Bone marrow aspirate smear — 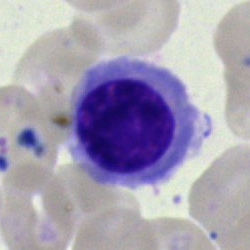 A nucleated red blood cell.